250×250 px · bone marrow smear:
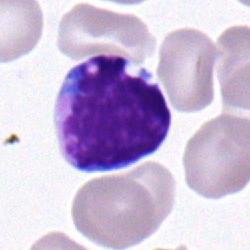Showing a lymphocyte.